Cropped around one cell. MGG-stained. Bone marrow aspirate smear
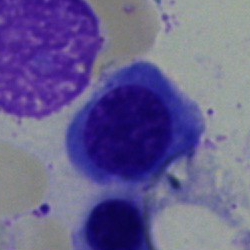 Specimen: bone marrow aspirate smear.
Classification: nucleated red blood cell.